Bone marrow aspirate smear. May-Grünwald-Giemsa stain
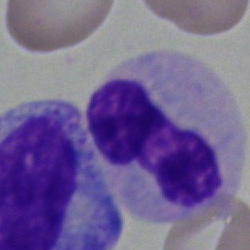
Band neutrophil.